Bone marrow smear; Pappenheim-stained:
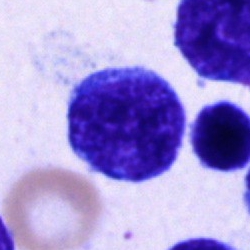Morphological class: blast cell.